Bone marrow aspirate smear:
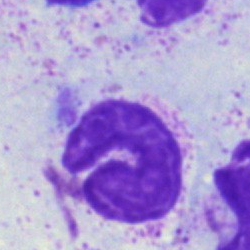

Q: What is shown here?
A: A band neutrophil.